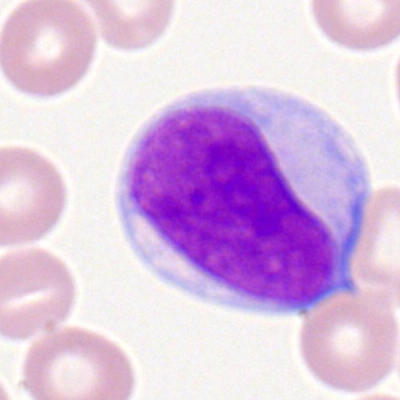 {"cell_type": "myeloblast", "lineage": "myeloid"}